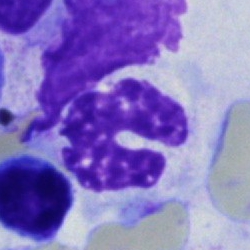

Q: What type of cell is this?
A: It is a neutrophil (segmented).